Pappenheim-stained · bone marrow smear — 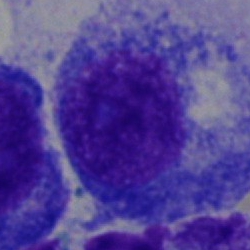

Specimen: bone marrow aspirate smear.
Classification: progranulocyte.